Bone marrow aspirate smear: 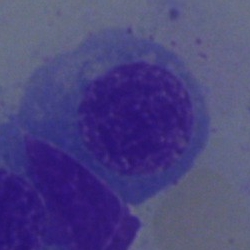
The cell is nucleated red cell.